Peripheral blood film — 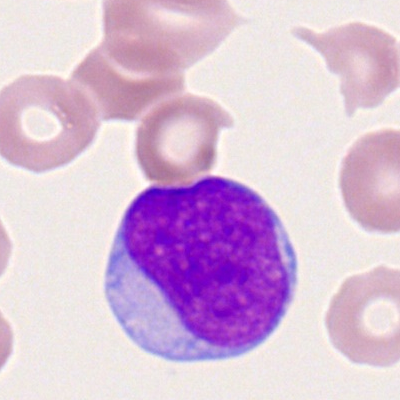

Q: What is shown here?
A: This is a myeloid blast.